Bone marrow aspirate smear. Cell of interest centered in the field:
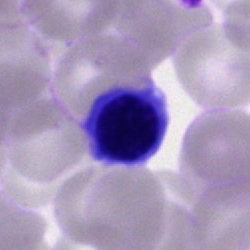 Erythroblast.